Peripheral blood smear:
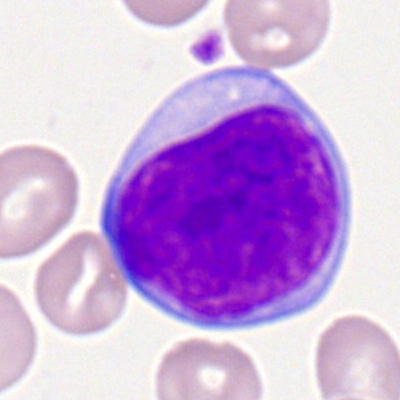

Showing a myeloblast.